Bone marrow smear.
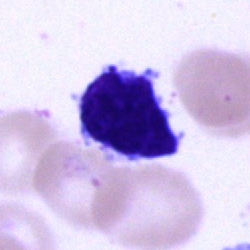
This is a lymphocyte.